Bone marrow aspirate smear
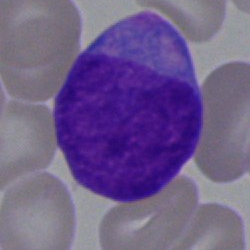

Impression → blast cell.